May-Grünwald-Giemsa stain; bone marrow aspirate smear.
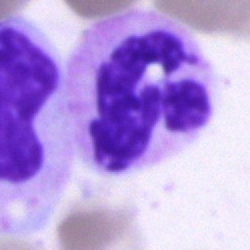

The cell is polymorphonuclear neutrophil.